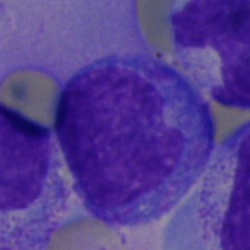 Bone marrow smear showing a blast.